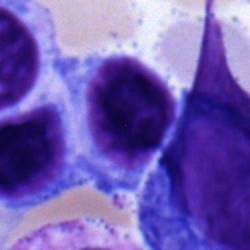 Cell: lymphocyte.